MGG-stained. Bone marrow smear — 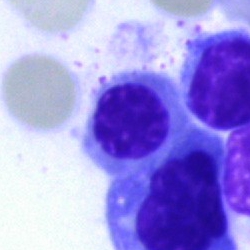

Classification — normoblast.